Bone marrow smear:
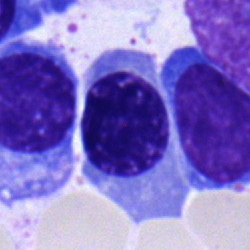

Specimen: bone marrow aspirate smear.
Cell type: nucleated red cell.
Lineage: erythroid.